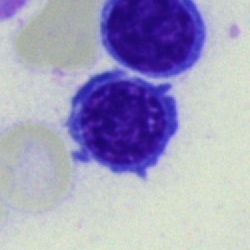

Single-cell crop from a bone marrow smear: nucleated red cell.